Bone marrow smear: 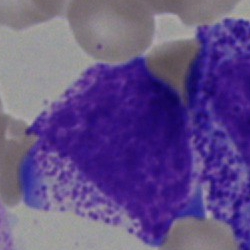Progranulocyte.